Single-cell crop; bone marrow smear:
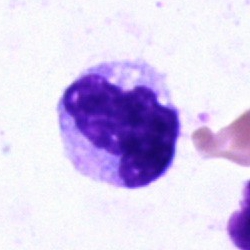
Cell = monocyte.